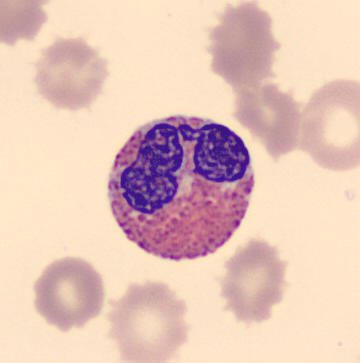 An eosinophil.

Peripheral blood smear.